Bone marrow smear: 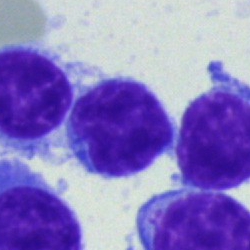

The morphological class is lymphocyte.